250×250 · field centered on one cell · bone marrow aspirate smear: 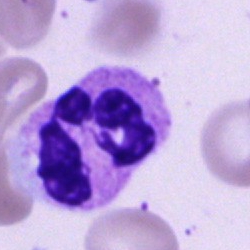

Cell type = polymorphonuclear neutrophil.